Bone marrow smear. May-Grünwald-Giemsa stain: 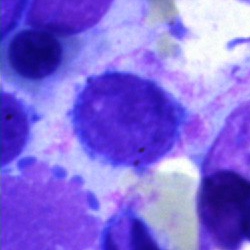 The cell shown is a lymphocyte.